May-Grünwald-Giemsa stain · bone marrow aspirate smear · cell of interest centered in the field
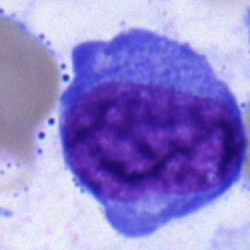Blast.